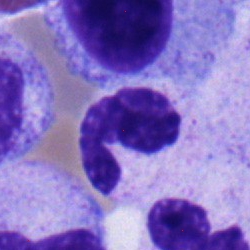 Classification — myelocyte.